Bone marrow aspirate smear.
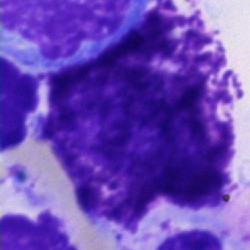
Specimen: bone marrow aspirate smear.
Cell: other cell type.